Bone marrow aspirate smear · MGG-stained: 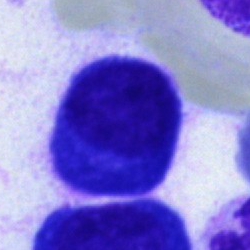 Q: Identify the cell.
A: It is a plasmacyte.